Bone marrow smear
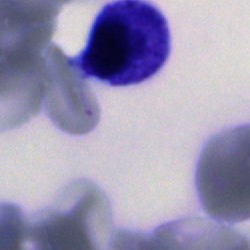 Impression → unidentifiable cell.